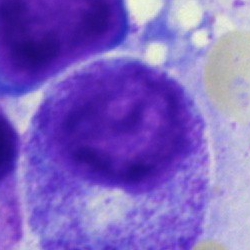Cell type = myelocyte.